250×250 px. MGG-stained. Bone marrow aspirate smear.
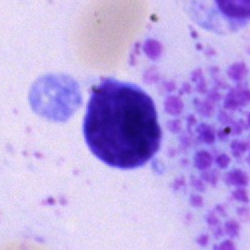 Lymphocyte.